Bone marrow aspirate smear.
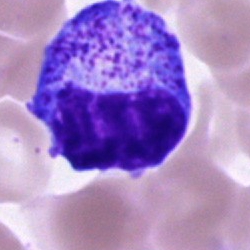
This is a progranulocyte.